Bone marrow smear — 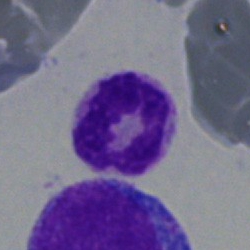 This is a neutrophil (segmented).